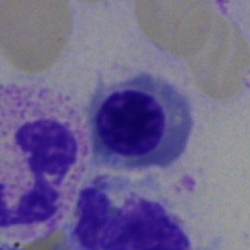
Classification — normoblast.